250 by 250 pixels. Bone marrow smear:
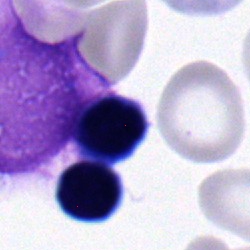

Morphological class: lymphocyte.